Bone marrow aspirate smear: 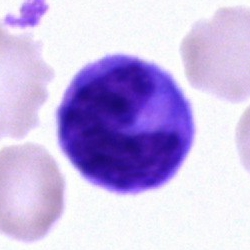The cell shown is a monocyte.